Peripheral blood film. Cropped around one cell. Brightfield, 100× oil-immersion objective:
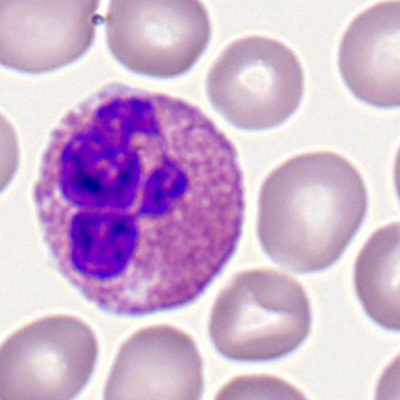
Q: What type of cell is this?
A: This is an eosinophil.